Bone marrow smear: 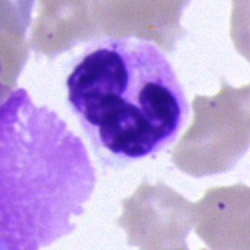
The classification is neutrophil (segmented).